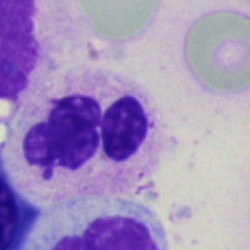Morphology consistent with a neutrophil (segmented).